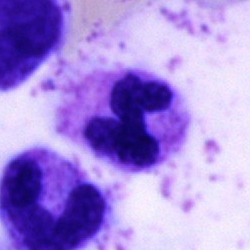 The cell is neutrophil (segmented).